Bone marrow aspirate smear — 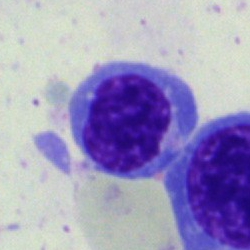
This is a nucleated red blood cell.